Bone marrow smear: 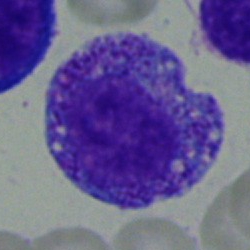
This is a myelocyte.